Bone marrow aspirate smear
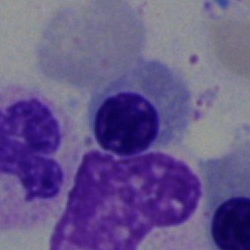

Specimen: bone marrow smear.
Cell: normoblast.